Peripheral blood smear. Field centered on one cell:
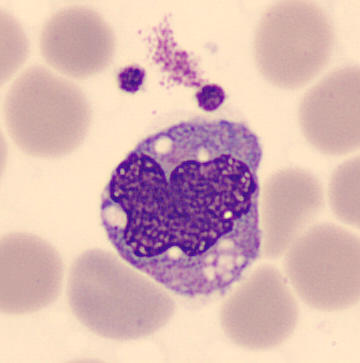 Morphology — monocyte.